Bone marrow aspirate smear: 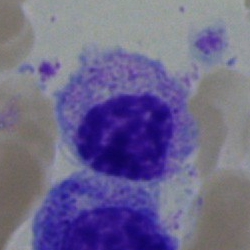
{"cell_type": "myelocyte", "lineage": "myeloid"}